Peripheral blood film — 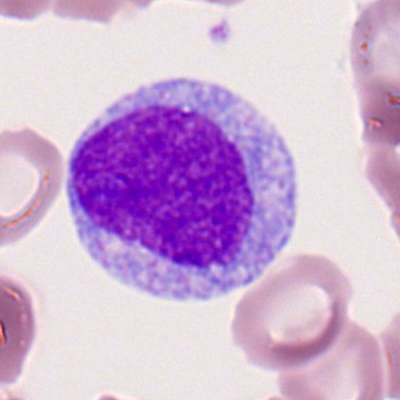 The classification is myeloid blast.